Bone marrow aspirate smear. 250×250.
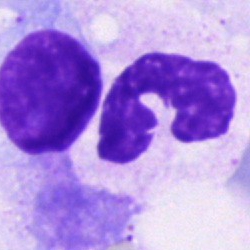

Cell — segmented neutrophil.